Bone marrow smear.
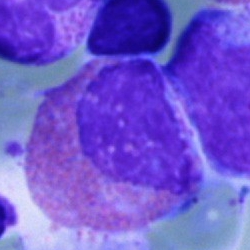 Morphology consistent with an eosinophil.